Bone marrow smear — 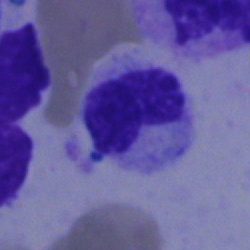 The cell type is neutrophil (band).